Bone marrow aspirate smear.
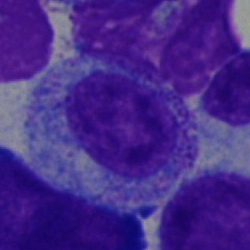 {"cell_type": "myelocyte", "lineage": "myeloid"}